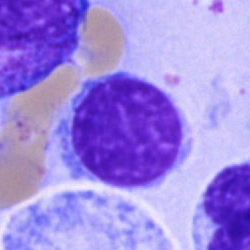
Lymphocyte.